Bone marrow smear: 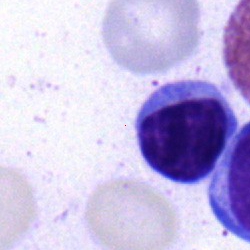

Q: What is shown here?
A: A lymphocyte.